Peripheral blood smear
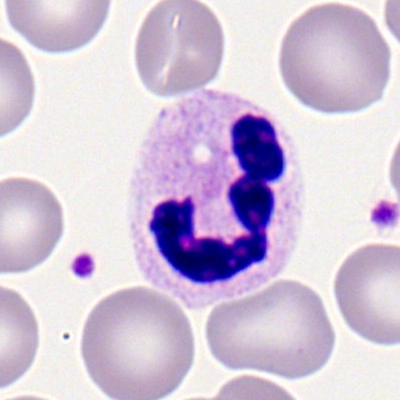
Segmented neutrophil.